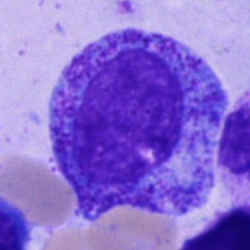 Impression → promyelocyte.